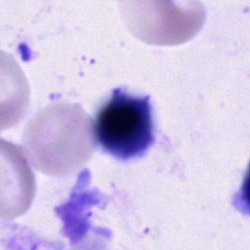

Morphology consistent with an unidentifiable cell.